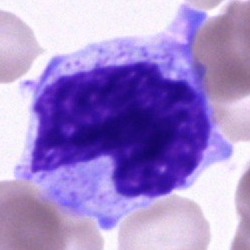 Cell = unidentifiable cell.